Peripheral blood smear: 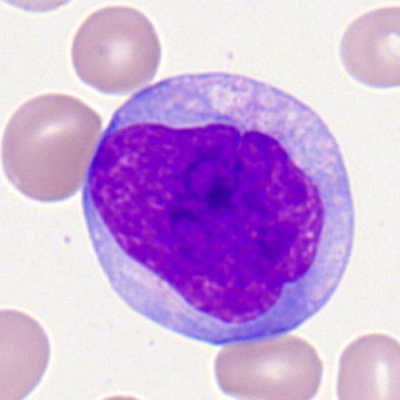 Classification: myeloid blast.